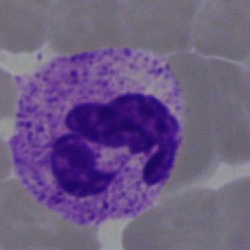

Specimen: bone marrow aspirate smear.
Cell type: segmented neutrophil.
Lineage: myeloid.